Pappenheim-stained · bone marrow smear
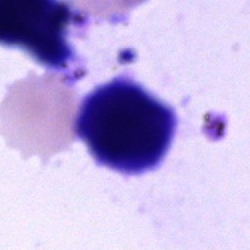 Morphology → unidentifiable cell.